Bone marrow smear:
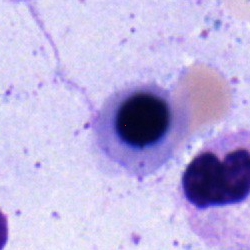This is a nucleated red blood cell.